Bone marrow aspirate smear.
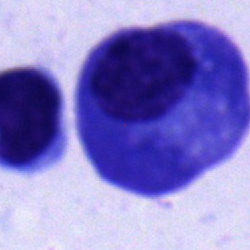 Q: What type of cell is this?
A: A plasmacyte.